Image size 250×250. Bone marrow aspirate smear.
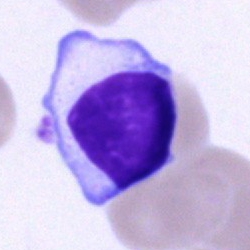 Impression → lymphocyte.